Bone marrow aspirate smear
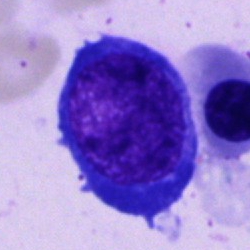Morphology consistent with a proerythroblast.